Bone marrow smear; brightfield, 40× oil-immersion objective: 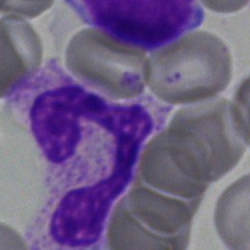 The cell is segmented neutrophil.